Bone marrow aspirate smear — 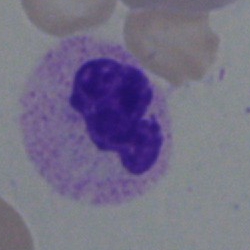 Cell at the center identified as a polymorphonuclear neutrophil.